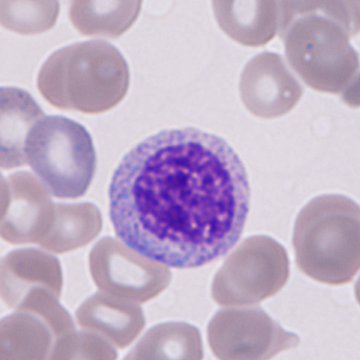Acquisition: Peripheral blood film. MGG-stained. Q: Identify the cell.
A: Immature granulocyte (promyelocyte, myelocyte or metamyelocyte).